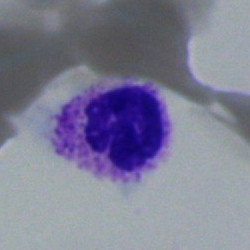

Specimen: bone marrow smear.
Classification: segmented neutrophil.